MGG-stained. Bone marrow smear:
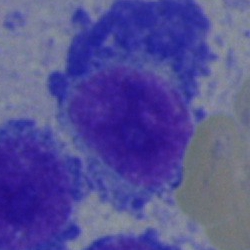Cell = plasma cell.